Bone marrow smear · image size 250×250:
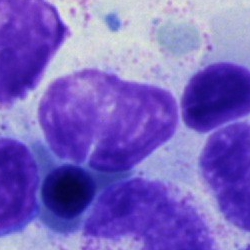

Unidentifiable cell.